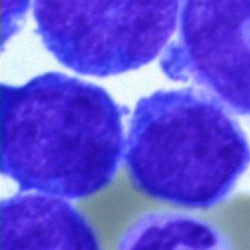

A blast.